Peripheral blood film.
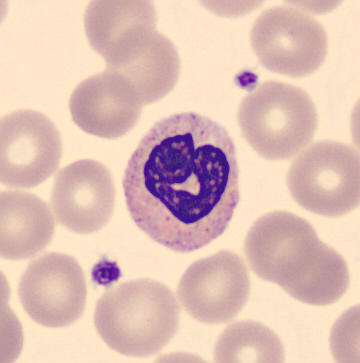

A neutrophil (band).